M8 digital microscope (Precipoint), 100× oil immersion · cropped around one cell · peripheral blood film
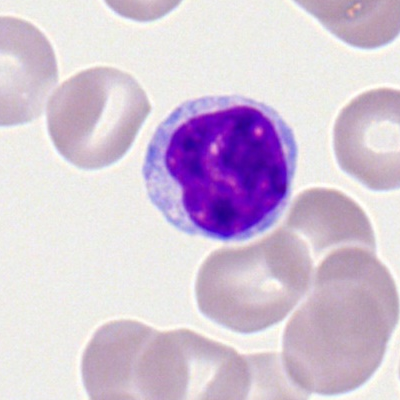
Q: Which cell type is shown here?
A: A lymphocyte.